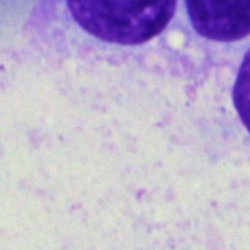

This is an artefact.